Bone marrow smear
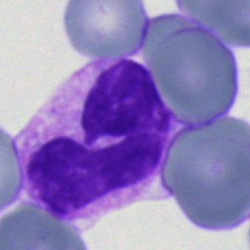
Morphology — neutrophil (segmented).